Peripheral blood film: 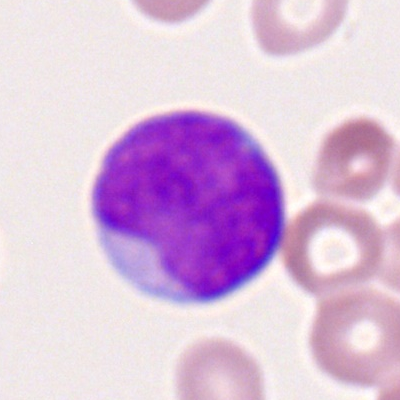 Morphology — myeloid blast.